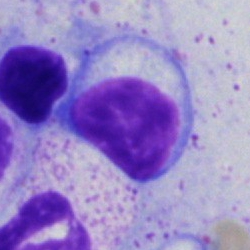
Specimen: bone marrow smear.
Classification: lymphocyte.
Lineage: lymphoid.